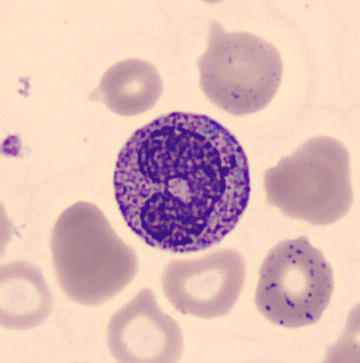Image: Peripheral blood smear.

Morphology — band neutrophil.